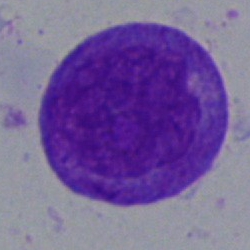Bone marrow aspirate smear, cell at the center — promyelocyte.